Bone marrow aspirate smear: 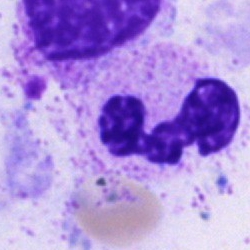

Impression → segmented neutrophil.